Bone marrow smear — 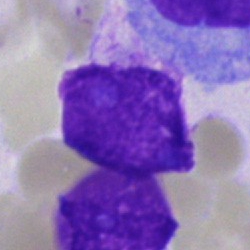

Q: What is shown here?
A: It is an artefact.